Bone marrow smear.
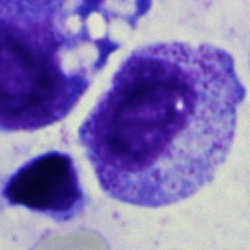

A proerythroblast.